Bone marrow aspirate smear:
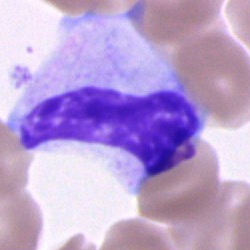

Impression → unidentifiable cell.